Bone marrow aspirate smear — 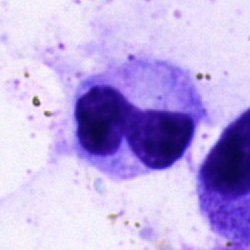
Segmented neutrophil.